Bone marrow aspirate smear:
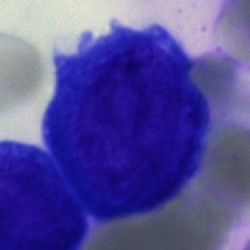
Morphology → promyelocyte.